Image size 250×250 · bone marrow aspirate smear:
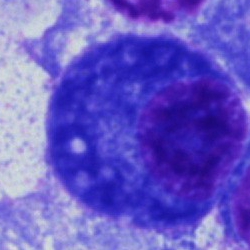 Classification: plasma cell.